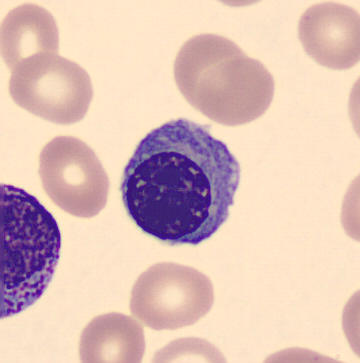

Single-cell crop from a peripheral blood smear: normoblast.